250×250 px; bone marrow smear
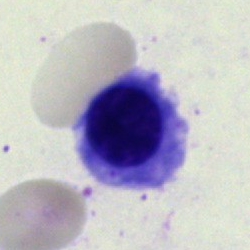

The morphological class is erythroblast.